Bone marrow aspirate smear. Cell of interest centered in the field. Brightfield, 40× oil-immersion objective
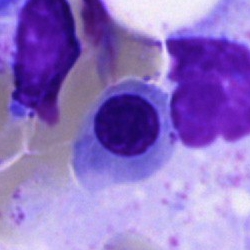
Erythroblast.